Bone marrow aspirate smear. Single-cell crop.
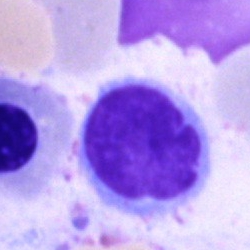
Morphology → lymphocyte.